Field centered on one cell · bone marrow smear · May-Grünwald-Giemsa/Pappenheim stain.
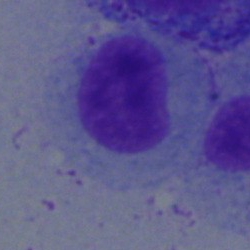
Q: What is shown here?
A: It is a myelocyte.